Peripheral blood film: 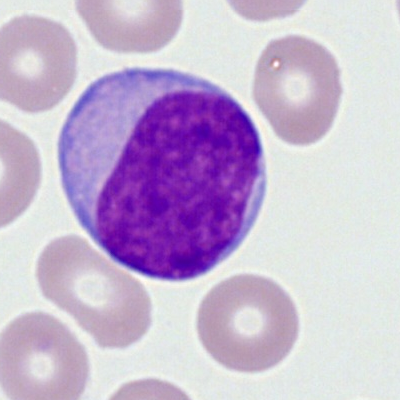

The cell shown is a myeloid blast.